Bone marrow aspirate smear
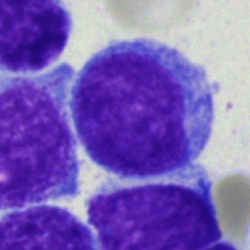
A blast cell.